Bone marrow aspirate smear: 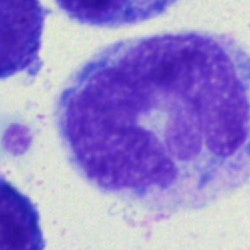
This is a monocyte.